Bone marrow aspirate smear.
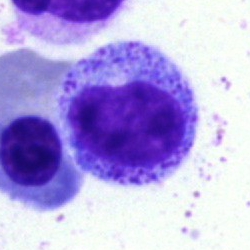Morphology — myelocyte.